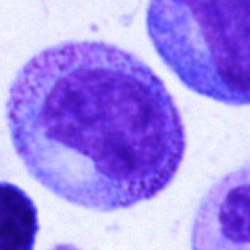 Specimen: bone marrow smear.
Cell: metamyelocyte.
Lineage: myeloid.